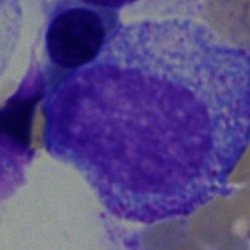 Q: Which cell type is shown here?
A: It is a progranulocyte.